Bone marrow smear
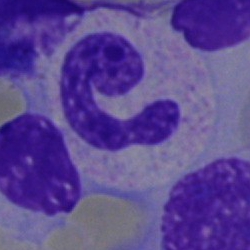The cell shown is a segmented neutrophil.